Bone marrow aspirate smear · single-cell crop · 250 by 250 pixels
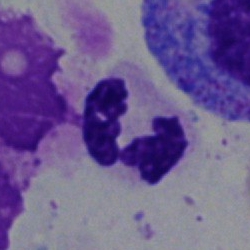Morphology → segmented neutrophil.